Bone marrow smear — 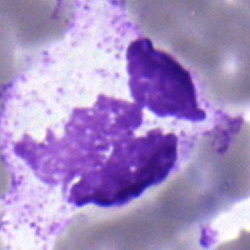

Showing a polymorphonuclear neutrophil.